Image size 400×400 · Romanowsky-type stain · peripheral blood smear — 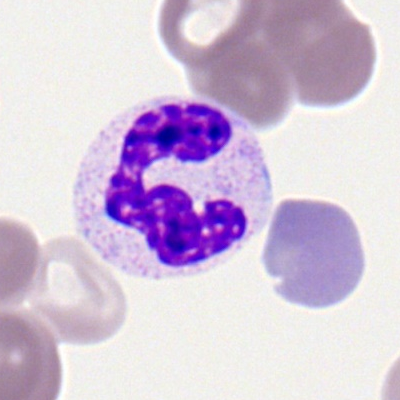This is a segmented neutrophil.